Bone marrow smear — 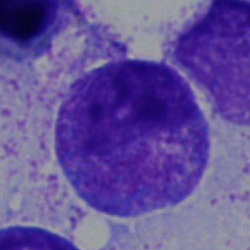
{"cell_type": "progranulocyte", "lineage": "myeloid"}